250 by 250 pixels. May-Grünwald-Giemsa/Pappenheim stain. Bone marrow smear:
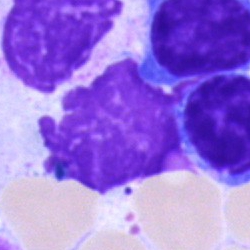
Q: What is shown here?
A: Artefact.